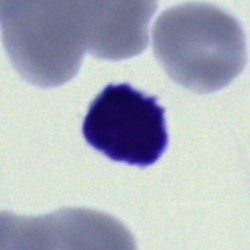

The cell is artifact.